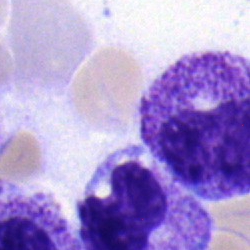

This is a myelocyte.